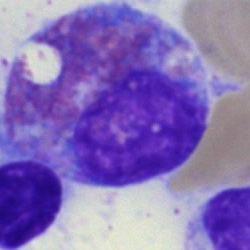 Impression → eosinophilic granulocyte.